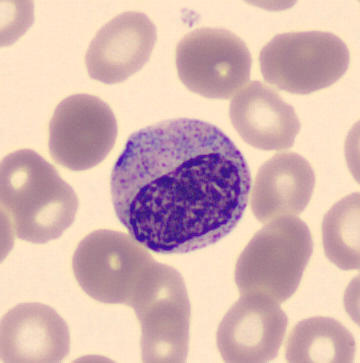 Preparation: Peripheral blood film.
Q: Which cell type is shown here?
A: This is a myelocyte.